Cell of interest centered in the field. Bone marrow smear. 40× objective, oil immersion:
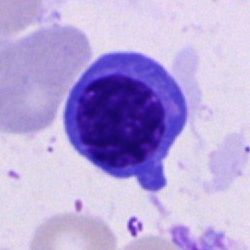
An erythroblast.